MGG-stained; bone marrow smear: 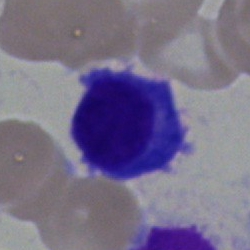The cell type is plasmacyte.